Bone marrow aspirate smear: 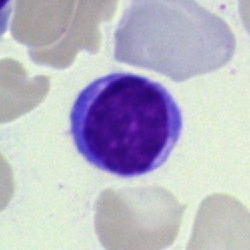{"cell_type": "lymphocyte", "lineage": "lymphoid"}